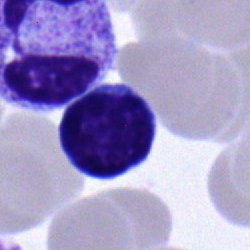The morphological class is lymphocyte.